250×250 px · bone marrow aspirate smear
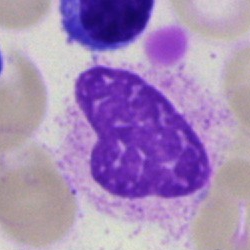
Morphology consistent with an artifact.